Bone marrow smear
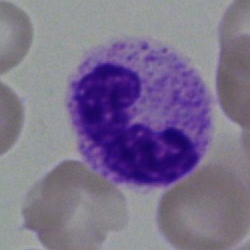 Cell at the center identified as a neutrophil (segmented).